40× objective, oil immersion; bone marrow aspirate smear: 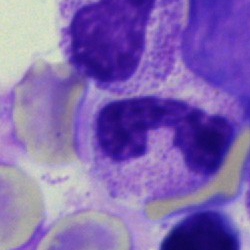Impression — neutrophil (band).